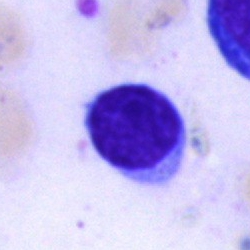Q: Identify the cell.
A: Lymphocyte.